Bone marrow aspirate smear: 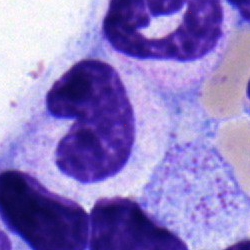

Cell at the center identified as a band neutrophil.